Bone marrow aspirate smear.
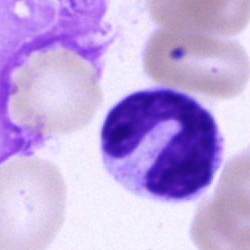 A band-form neutrophil.